MGG-stained · bone marrow smear — 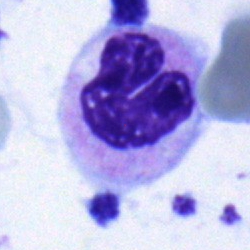 Classification: neutrophil (band).